Bone marrow aspirate smear · MGG-stained · single-cell crop
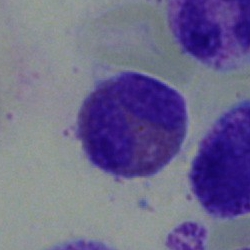Cell — eosinophilic granulocyte.